Bone marrow smear: 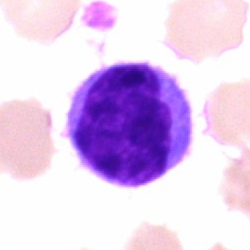
Cell type: lymphocyte.